40× oil immersion; bone marrow aspirate smear
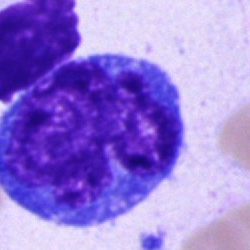Morphology → blast.